Bone marrow aspirate smear; 250 by 250 pixels: 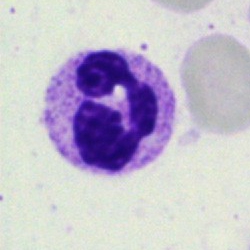

This is a segmented neutrophil.